Pappenheim-stained. Bone marrow smear — 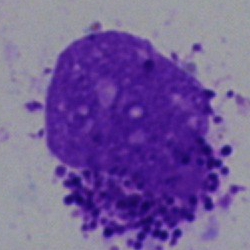The cell is basophil.